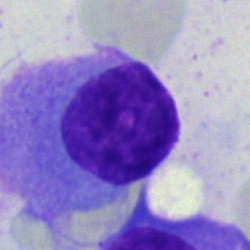

Bone marrow smear showing a plasmacyte.